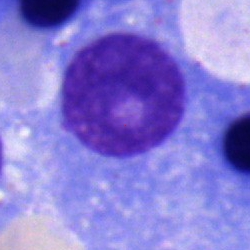 The cell shown is a plasmacyte.